MGG-stained · bone marrow aspirate smear.
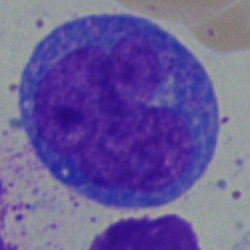 {"cell_type": "blast"}